Image size 250×250. Bone marrow smear. Pappenheim-stained
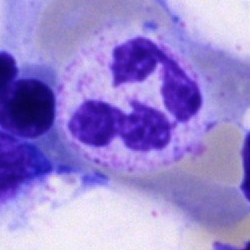 Specimen: bone marrow aspirate smear.
Cell: neutrophil (segmented).
Lineage: myeloid.